May-Grünwald-Giemsa stain; bone marrow smear
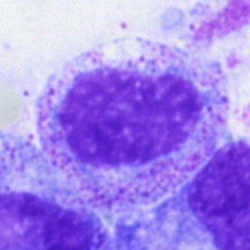Q: What type of cell is this?
A: This is a myelocyte.